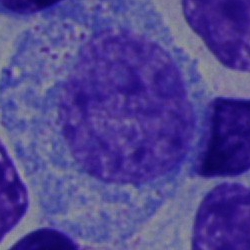

Morphology — promyelocyte.